40× oil immersion · bone marrow aspirate smear
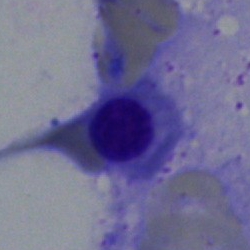

Cell type: normoblast.